250 by 250 pixels · brightfield, 40× oil-immersion objective · bone marrow aspirate smear
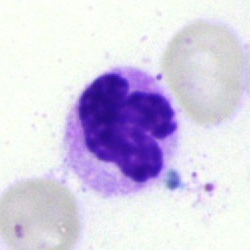

Segmented neutrophil.